Bone marrow aspirate smear. Cropped around one cell. 250×250 px — 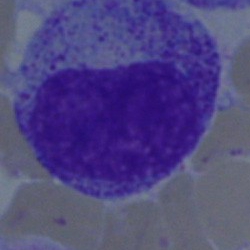
Morphological class — myelocyte.